Cropped around one cell. Bone marrow aspirate smear:
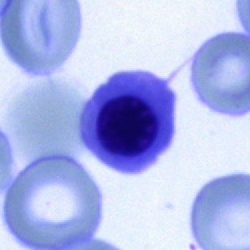
The morphological class is erythroblast.